Cropped around one cell · bone marrow aspirate smear · brightfield microscopy, 40× oil immersion: 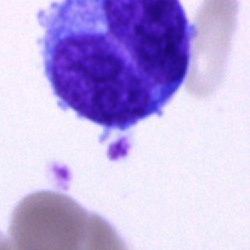
Morphology consistent with a blast.